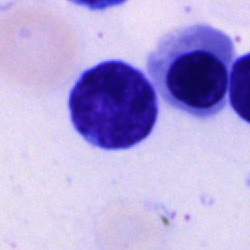

Specimen: bone marrow smear.
Morphological class: lymphocyte.